Bone marrow aspirate smear — 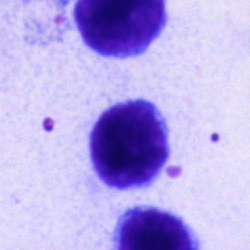

Morphology — lymphocyte.